40× oil immersion · bone marrow aspirate smear: 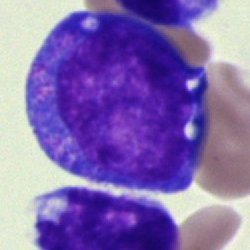Classification — blast.